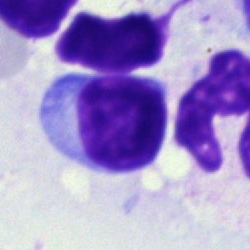Specimen: bone marrow smear.
Classification: lymphocyte.